Bone marrow aspirate smear
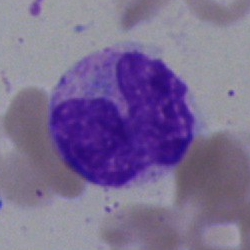Cell: monocyte.